Peripheral blood film: 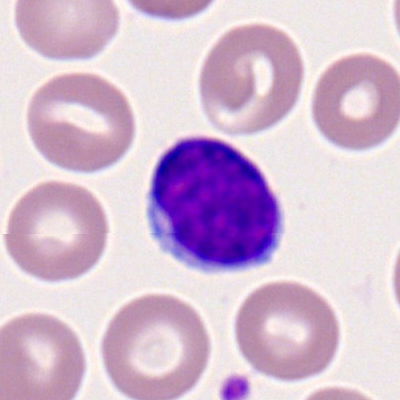Cell type — typical lymphocyte.